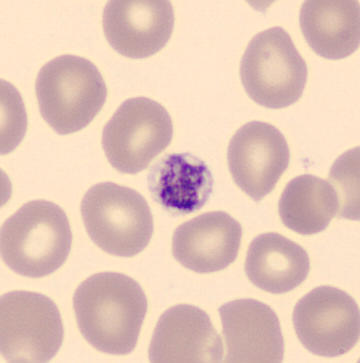
Identified as a platelet (thrombocyte).

Image: Peripheral blood film.